Bone marrow aspirate smear:
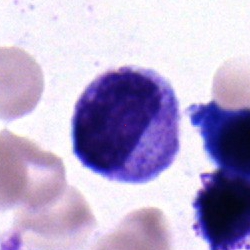
A polymorphonuclear neutrophil.